Bone marrow smear.
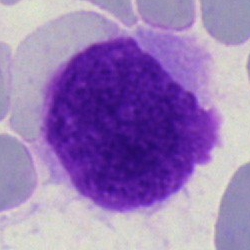Cell type — artefact.